Bone marrow aspirate smear; May-Grünwald-Giemsa stain; 250×250 px: 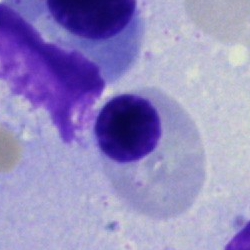

This is a normoblast.